Bone marrow smear · May-Grünwald-Giemsa stain.
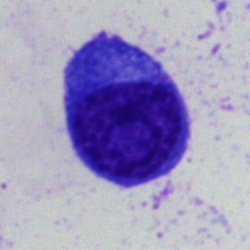

Classification — plasma cell.